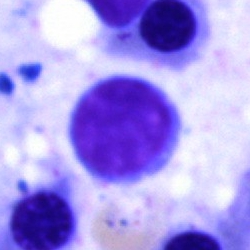Specimen: bone marrow aspirate smear.
Classification: lymphocyte.
Lineage: lymphoid.